Bone marrow aspirate smear. 250 by 250 pixels — 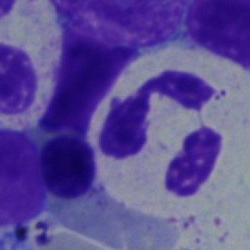
The classification is polymorphonuclear neutrophil.